Peripheral blood film. 400 by 400 pixels:
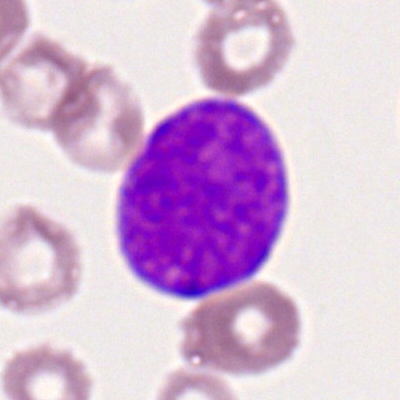
A myeloblast.